MGG-stained. 40× oil immersion. Bone marrow smear:
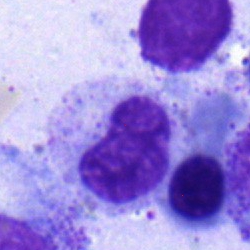Specimen: bone marrow aspirate smear.
Cell type: metamyelocyte.